Bone marrow smear; 40× objective, oil immersion: 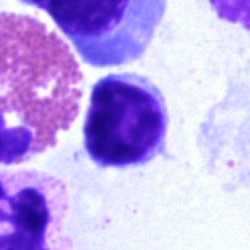 Impression → lymphocyte.